100× oil immersion. Peripheral blood film
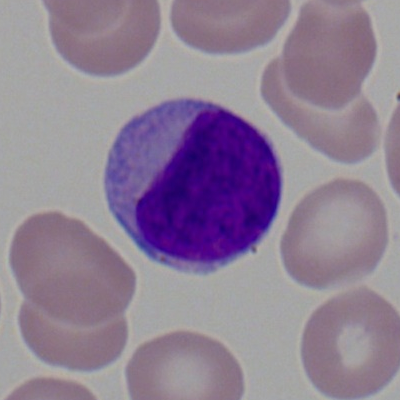 Specimen: peripheral blood smear.
Classification: myeloid blast.
Lineage: myeloid.